Bone marrow aspirate smear
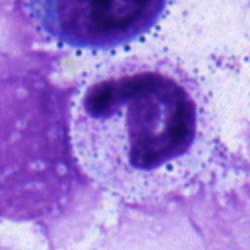 Morphology consistent with a segmented neutrophil.